Peripheral blood smear
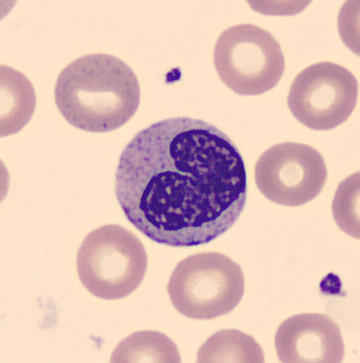
Morphology consistent with a metamyelocyte.